Bone marrow smear.
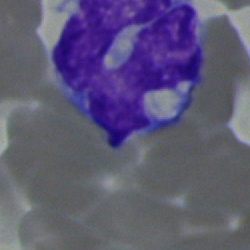
Cell at the center identified as a monocyte.